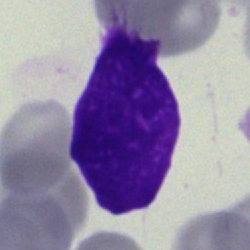 Q: What is shown here?
A: Artifact.